Bone marrow smear
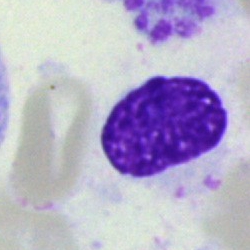 {"cell_type": "artefact"}